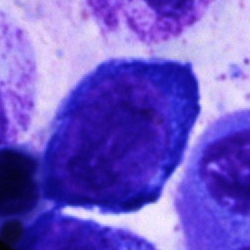 Proerythroblast.